40× objective, oil immersion · bone marrow aspirate smear — 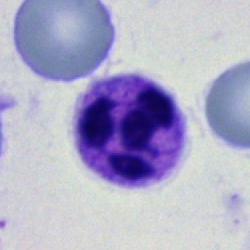 The cell shown is a neutrophil (segmented).